Bone marrow aspirate smear
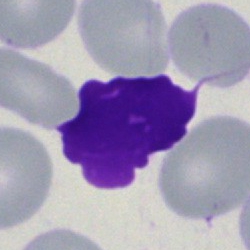
This is an artifact.